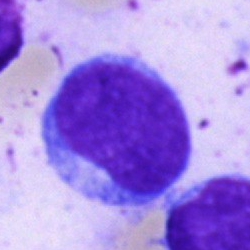Single-cell crop from a bone marrow smear: blast cell.